Brightfield microscopy, 40× oil immersion; bone marrow smear
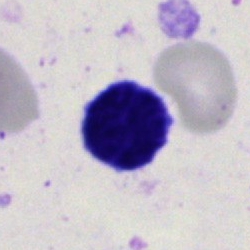 Cell at the center identified as a lymphocyte.